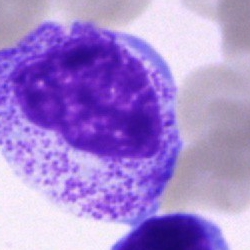 Morphology → promyelocyte.